250×250 px. Brightfield microscopy, 40× oil immersion. Bone marrow smear
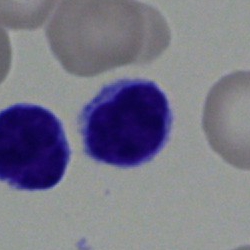 Lymphocyte.